Peripheral blood film; image size 400×400; cropped around one cell
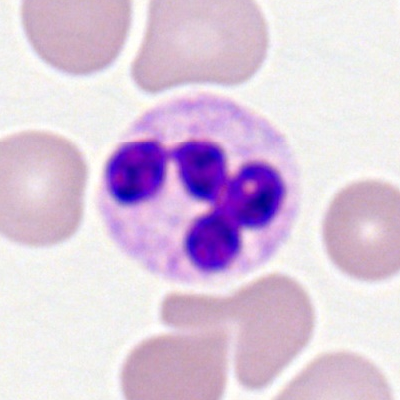 The cell shown is a segmented neutrophil.